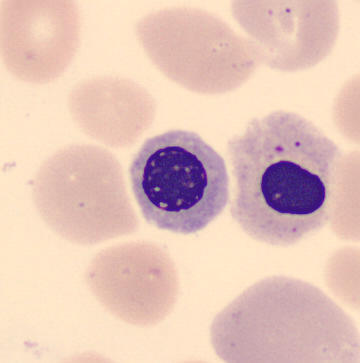 Q: Identify the cell.
A: Erythroblast. Image: Peripheral blood smear.